Bone marrow aspirate smear
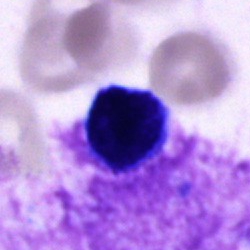
Specimen: bone marrow smear.
Cell type: unidentifiable cell.